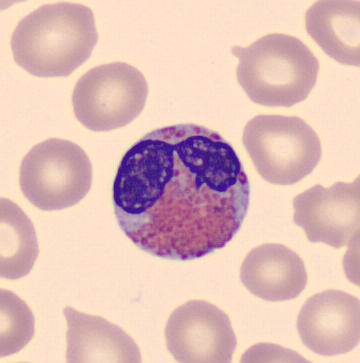 Single-cell crop from a peripheral blood smear: eosinophilic granulocyte.